Bone marrow smear:
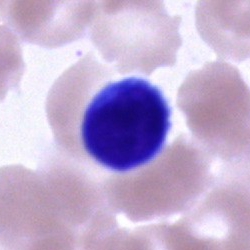
Morphology → lymphocyte.